40× objective, oil immersion; bone marrow smear:
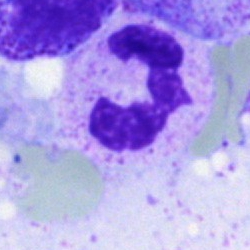 Classification: polymorphonuclear neutrophil.